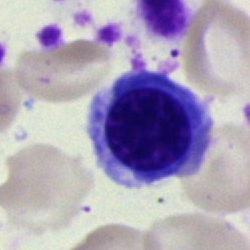Impression — normoblast.